Bone marrow smear · brightfield microscopy, 40× oil immersion: 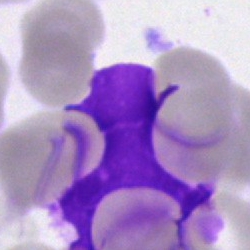An artefact.